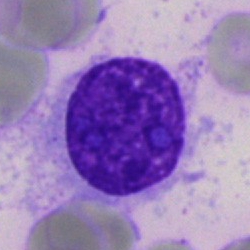
An artefact.